Bone marrow smear; field centered on one cell: 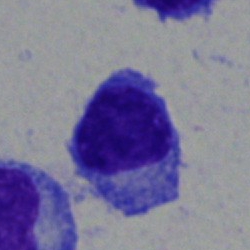Plasma cell.